May-Grünwald-Giemsa/Pappenheim stain; bone marrow smear: 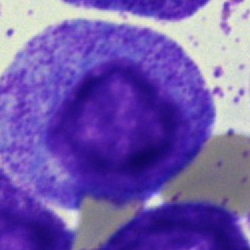 Showing a progranulocyte.